Image size 250×250. Bone marrow aspirate smear.
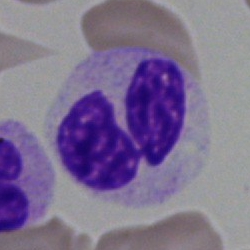

A segmented neutrophil.